Pappenheim-stained. Bone marrow smear:
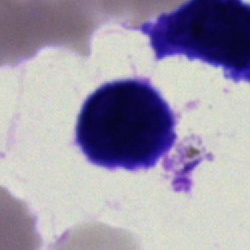 This is an artifact.